40× objective, oil immersion; 250×250 px; bone marrow smear.
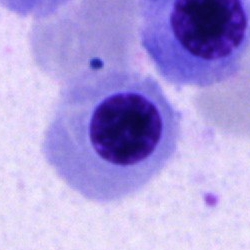

{"cell_type": "normoblast"}